Bone marrow smear: 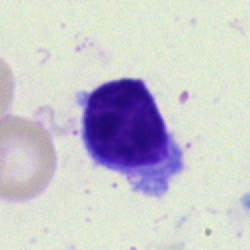
Impression → lymphocyte.